MGG-stained. Bone marrow aspirate smear — 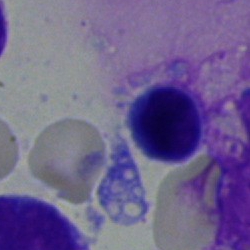 A lymphocyte.